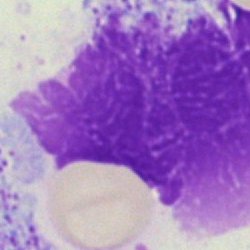Specimen: bone marrow aspirate smear.
Cell type: artifact.